Peripheral blood smear
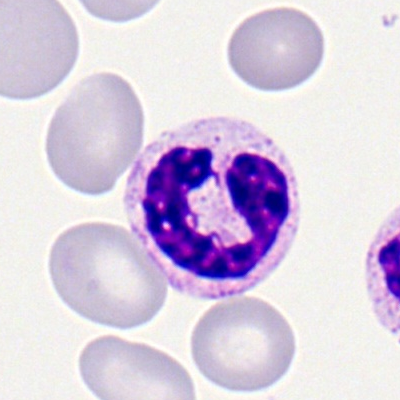The cell shown is a neutrophil (segmented).